Bone marrow aspirate smear.
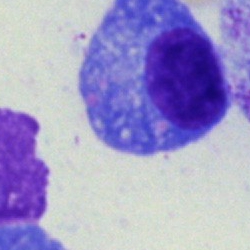
Cell — plasma cell.